Bone marrow smear. 250 by 250 pixels: 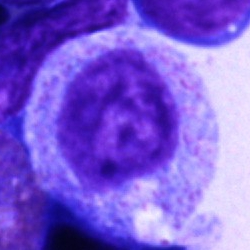
The cell shown is a progranulocyte.